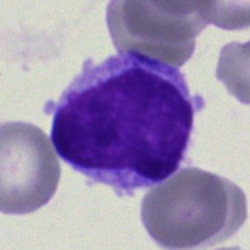 The morphological class is lymphocyte.